May-Grünwald-Giemsa stain. Bone marrow aspirate smear — 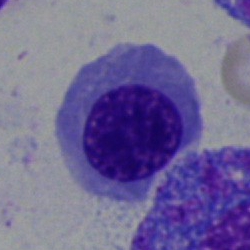
Nucleated red cell.